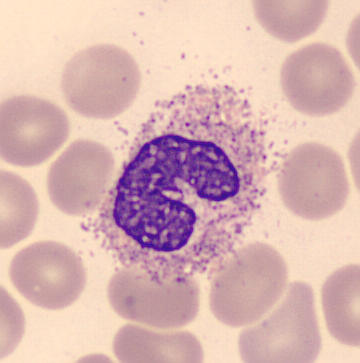 Q: What is this?
A: It is a segmented neutrophil. Image: Peripheral blood smear. 360×363 px. May Grünwald-Giemsa stain.